Bone marrow aspirate smear; Pappenheim-stained; cropped around one cell:
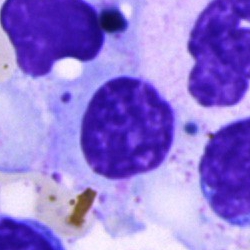
Specimen: bone marrow aspirate smear.
Morphological class: unidentifiable cell.